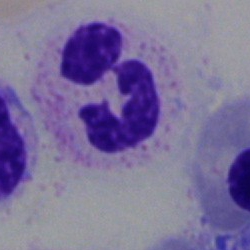A neutrophil (segmented) on a bone marrow smear.